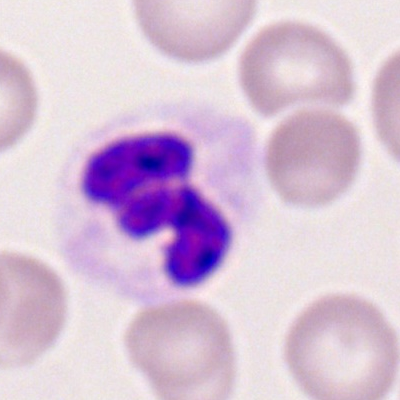
Q: Identify the cell.
A: It is a segmented neutrophil.